MGG stain; peripheral blood film: 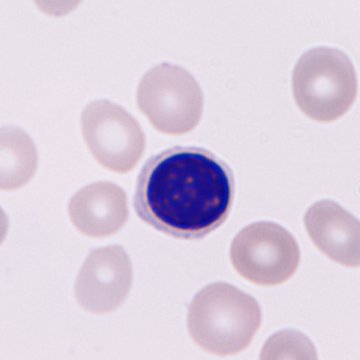 Morphological class: erythroblast.